Brightfield, 40× oil-immersion objective. Bone marrow smear — 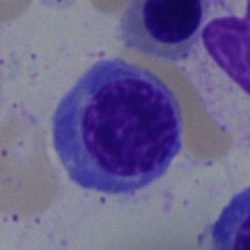Morphological class = nucleated red blood cell.